Bone marrow aspirate smear · cell of interest centered in the field · image size 250×250
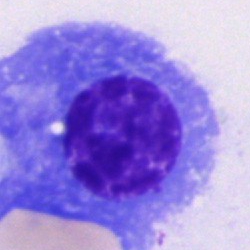

Cell at the center identified as a plasmacyte.